Bone marrow aspirate smear.
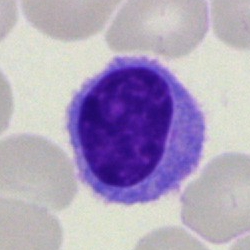
Q: What is shown here?
A: A lymphocyte.